250 by 250 pixels · bone marrow smear
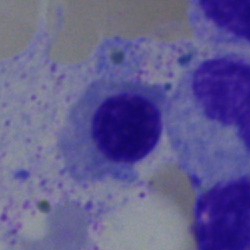Morphology → normoblast.